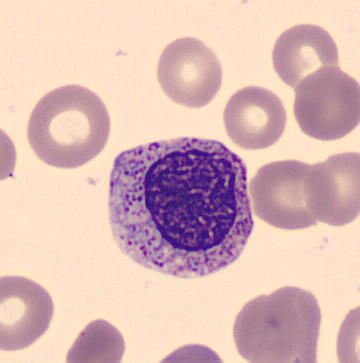Impression → myelocyte. Acquisition: Peripheral blood film · cropped around one cell.